Brightfield, 40× oil-immersion objective. Bone marrow aspirate smear:
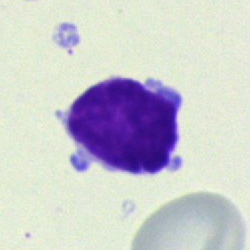The cell is lymphocyte.